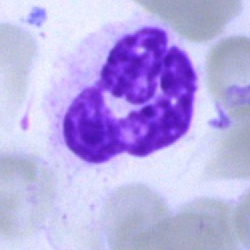
Impression — neutrophil (segmented).